Bone marrow smear.
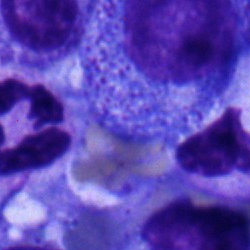
This is a progranulocyte.